250 by 250 pixels; bone marrow aspirate smear
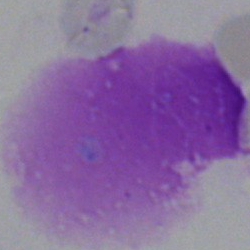
Morphology consistent with an artifact.